Bone marrow aspirate smear; 250 by 250 pixels; cell of interest centered in the field.
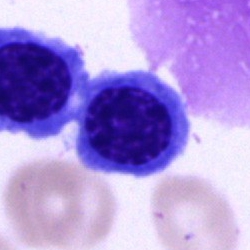

The cell type is normoblast.